Pappenheim-stained. Brightfield microscopy, 40× oil immersion. Bone marrow smear:
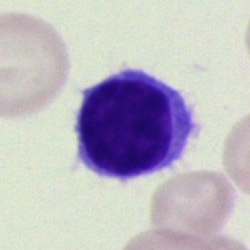 Cell at the center identified as a lymphocyte.